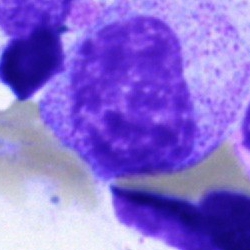

Cell type: myelocyte.